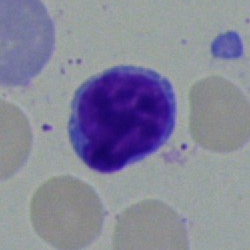A lymphocyte on a bone marrow smear.